Bone marrow aspirate smear:
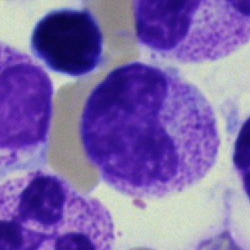

The cell type is metamyelocyte.